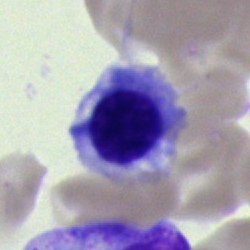Q: What is the morphological classification of this cell?
A: Nucleated red cell.